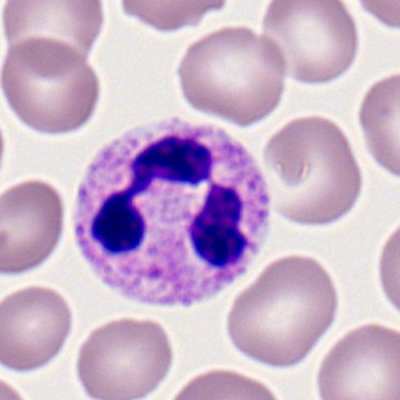
Single-cell crop from a peripheral blood smear: neutrophil (segmented).